Field centered on one cell · bone marrow aspirate smear · 40× oil immersion:
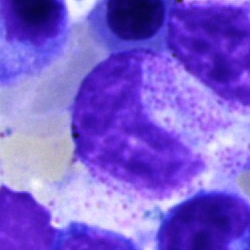

Cell = band neutrophil.